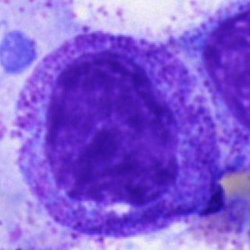 This is a promyelocyte.